Bone marrow aspirate smear
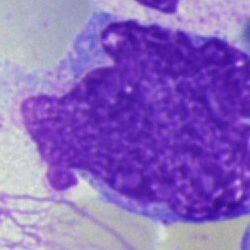

Cell = artifact.